Bone marrow smear
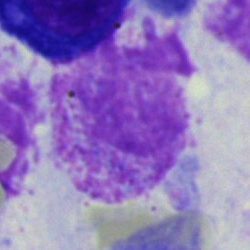Specimen: bone marrow aspirate smear.
Classification: artefact.